Peripheral blood smear
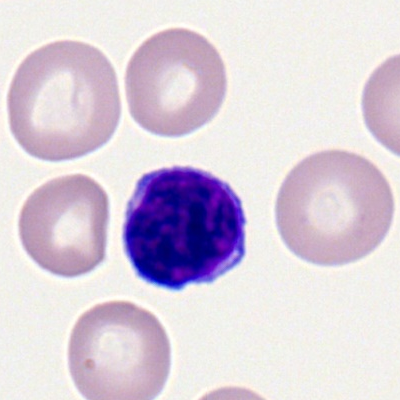Impression — lymphocyte.